Pappenheim-stained · bone marrow aspirate smear
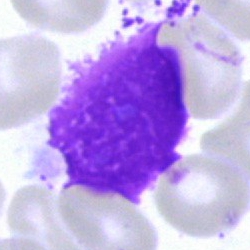 Showing an artefact.